Cropped around one cell · bone marrow aspirate smear:
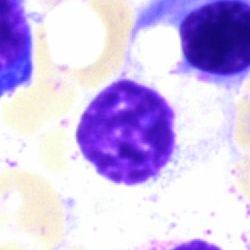

This is an artefact.